Bone marrow aspirate smear
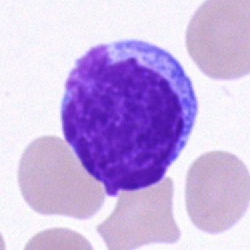 The classification is lymphocyte.